Cropped around one cell · bone marrow aspirate smear · 250×250.
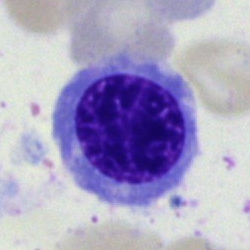Morphological class — nucleated red blood cell.